Bone marrow aspirate smear:
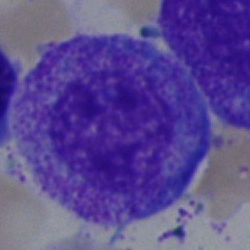

A progranulocyte.